Bone marrow aspirate smear. 40× oil immersion. Pappenheim-stained:
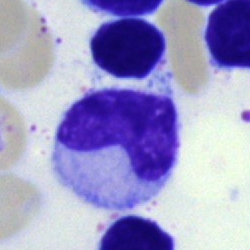Q: What is the morphological classification of this cell?
A: This is a monocyte.